Bone marrow aspirate smear.
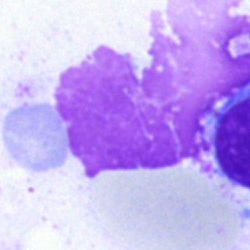Classification = artifact.